Peripheral blood film
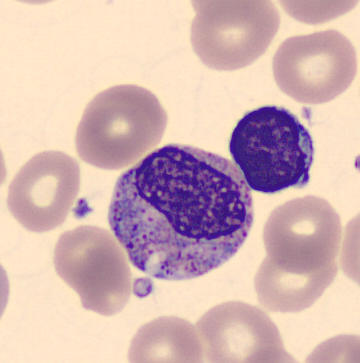 Showing a myelocyte.